Bone marrow smear
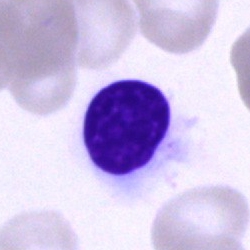Q: What type of cell is this?
A: This is an unidentifiable cell.